250×250 px · bone marrow smear — 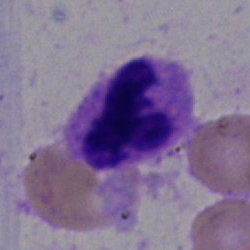
Morphology consistent with a segmented neutrophil.